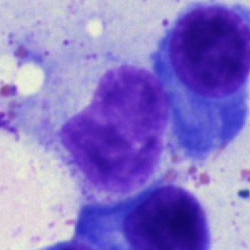 {"cell_type": "metamyelocyte"}